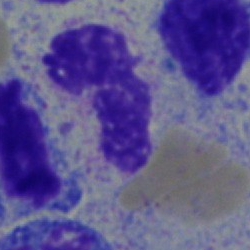Q: Identify the cell.
A: A neutrophil (segmented).